Bone marrow aspirate smear:
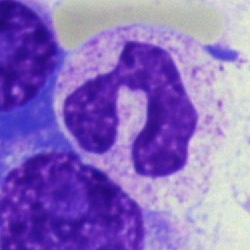 Neutrophil (segmented).